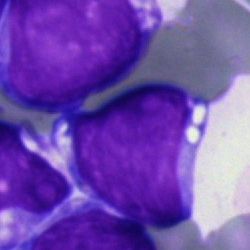Impression — blast.